Peripheral blood film. 400×400 px — 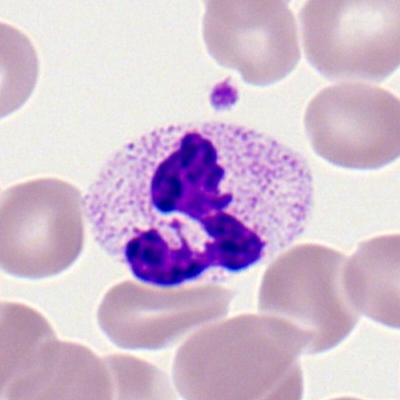
Cell type: neutrophil (segmented).